Bone marrow aspirate smear — 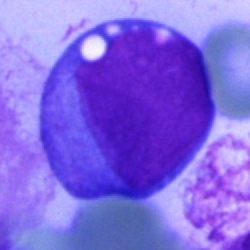 Showing a blast cell.